Bone marrow smear — 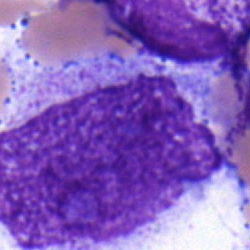

The cell type is blast cell.